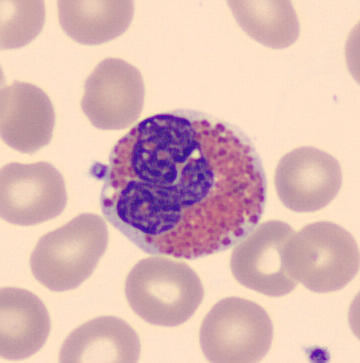 Classification — eosinophil. Acquisition: Peripheral blood smear.